Bone marrow aspirate smear:
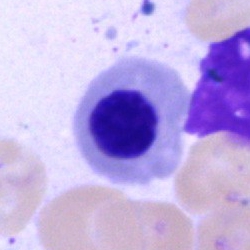

{"cell_type": "normoblast", "lineage": "erythroid"}